Bone marrow smear: 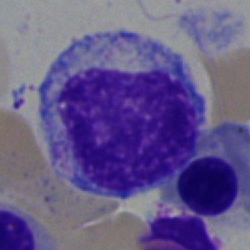Specimen: bone marrow aspirate smear.
Cell: myelocyte.
Lineage: myeloid.